Bone marrow aspirate smear — 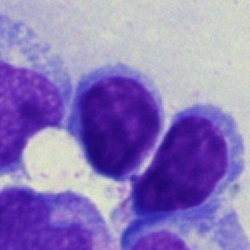
Impression — lymphocyte.